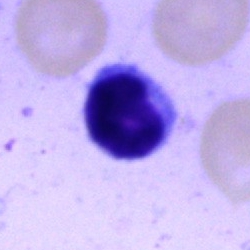 Bone marrow aspirate smear, cell at the center — lymphocyte.